Brightfield, 40× oil-immersion objective; bone marrow smear: 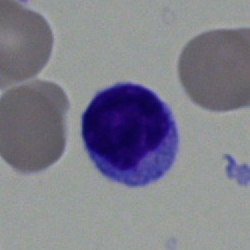 Q: What is the morphological classification of this cell?
A: This is a lymphocyte.